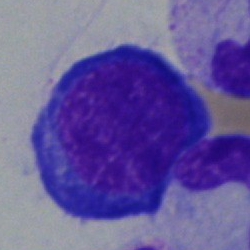Bone marrow aspirate smear, cell at the center — nucleated red blood cell.